Bone marrow aspirate smear:
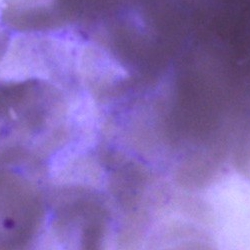

Cell: artefact.